Peripheral blood film: 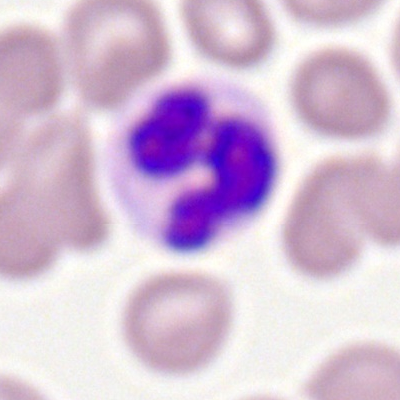Cell — segmented neutrophil.